Single-cell crop; bone marrow aspirate smear — 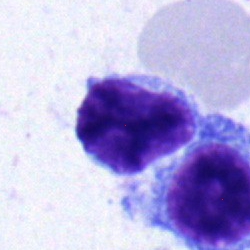 A lymphocyte.